Bone marrow smear.
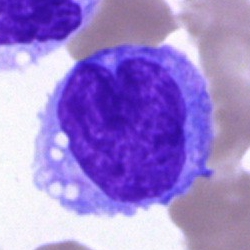 Morphology consistent with a blast cell.